250×250 px · bone marrow aspirate smear · Pappenheim-stained — 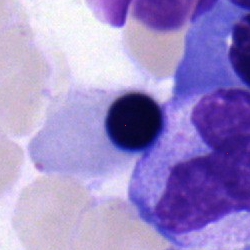
Showing an erythroblast.